Bone marrow smear: 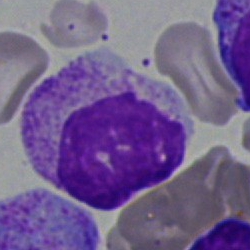 Cell at the center identified as a myelocyte.